Bone marrow aspirate smear: 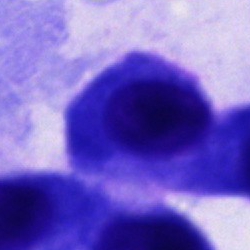 Morphology consistent with a cell not matching the other categories.